Bone marrow smear — 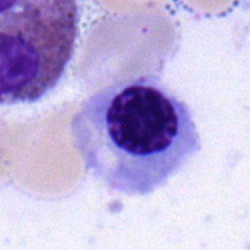
Morphology consistent with a nucleated red cell.